Cropped around one cell; bone marrow smear; 250 by 250 pixels:
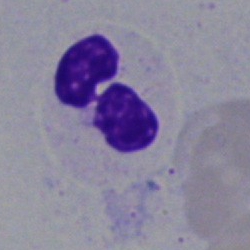 Impression — neutrophil (segmented).